Bone marrow aspirate smear. 40× oil immersion. May-Grünwald-Giemsa stain — 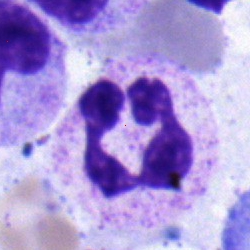Cell at the center identified as a polymorphonuclear neutrophil.